Bone marrow aspirate smear:
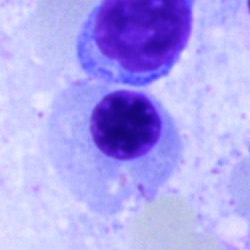

Q: What is the morphological classification of this cell?
A: A normoblast.